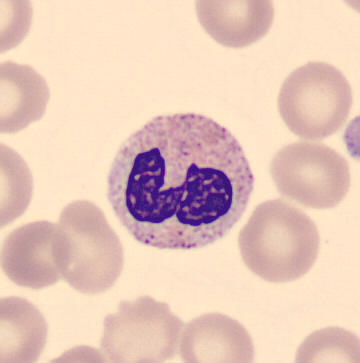

Identified as a band-form neutrophil.

Peripheral blood film. 360×363.